Bone marrow aspirate smear: 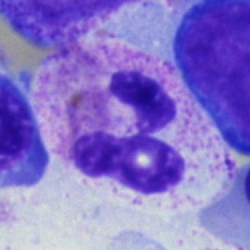
Cell: segmented neutrophil.